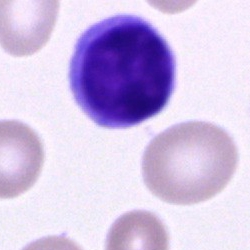

A lymphocyte.